Pappenheim-stained. Bone marrow smear
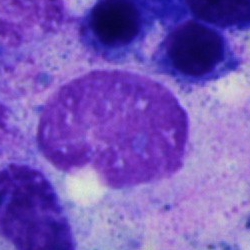

Morphology consistent with an artifact.